Bone marrow smear; cropped around one cell.
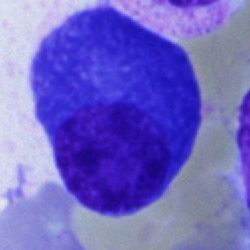
Morphology consistent with a plasma cell.